Bone marrow smear. 250×250 px.
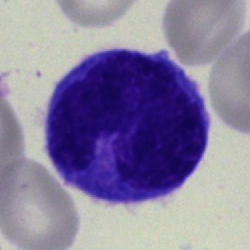

Morphological class = monocyte.